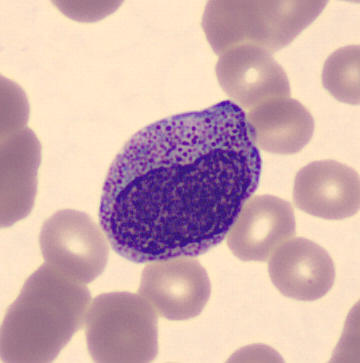
Morphology → promyelocyte.
Peripheral blood film.